May-Grünwald-Giemsa stain. Bone marrow smear — 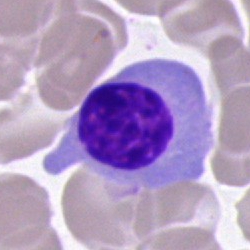Q: Which cell type is shown here?
A: This is an erythroblast.